M8 digital microscope (Precipoint), 100× oil immersion; peripheral blood film.
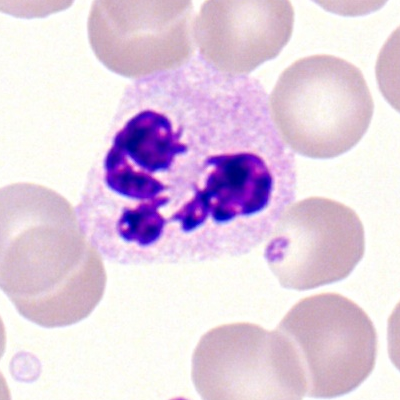The morphological class is polymorphonuclear neutrophil.